Peripheral blood smear: 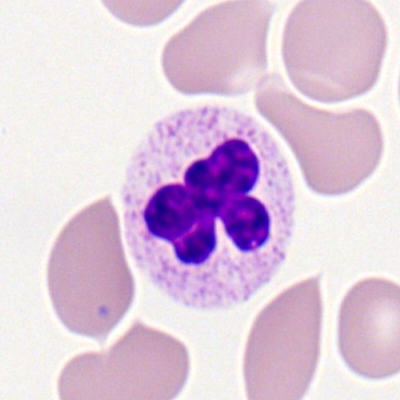
The cell type is neutrophil (segmented).